MGG-stained. Brightfield, 40× oil-immersion objective. Bone marrow smear
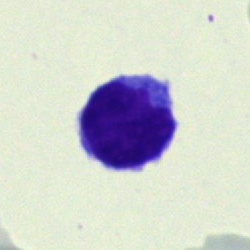 Q: What cell is this?
A: Lymphocyte.